Image size 250×250 · bone marrow smear · MGG-stained:
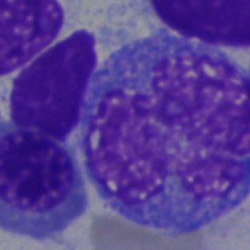

This is a monocyte.